Bone marrow smear:
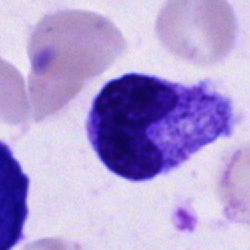

Cell = unidentifiable cell.